Bone marrow aspirate smear: 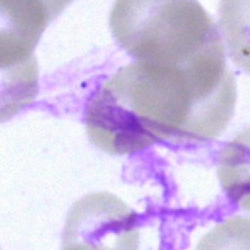The cell shown is an artifact.